40× oil immersion; May-Grünwald-Giemsa stain; bone marrow smear — 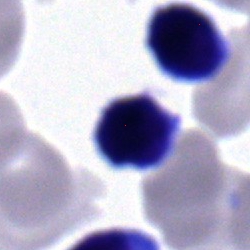

Impression — lymphocyte.